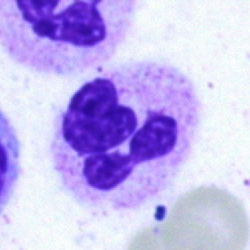Impression → neutrophil (segmented).